Bone marrow aspirate smear — 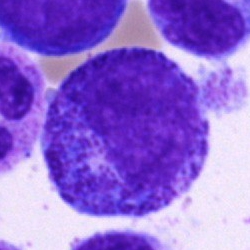A promyelocyte.